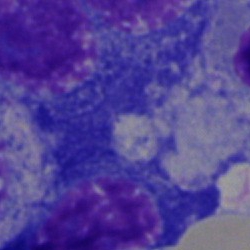

Q: What is shown here?
A: This is an artefact.